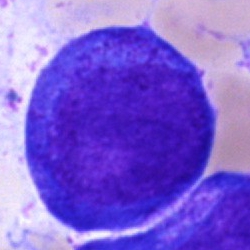 The cell type is promyelocyte.